Bone marrow smear
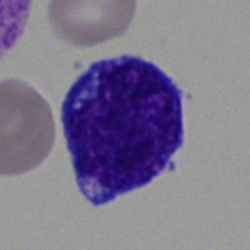Morphology consistent with a blast cell.